Bone marrow aspirate smear. Single-cell crop. 250×250:
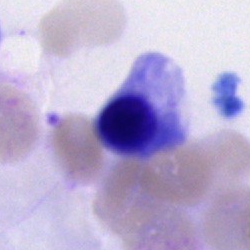

This is a normoblast.